Bone marrow smear:
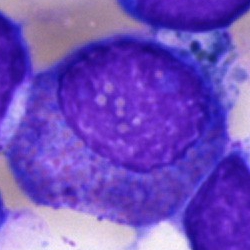This is an eosinophilic granulocyte.